Bone marrow smear · 250×250
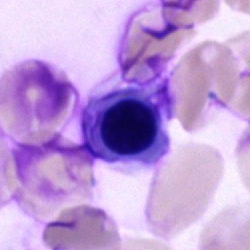

This is an erythroblast.